Bone marrow aspirate smear.
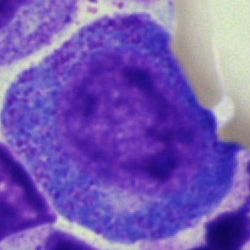

Morphology — progranulocyte.